Bone marrow smear.
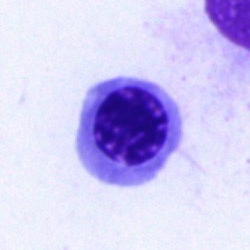
The morphological class is nucleated red cell.